250×250; bone marrow smear: 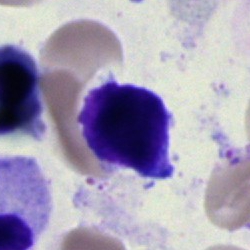
Q: What is the morphological classification of this cell?
A: An erythroblast.